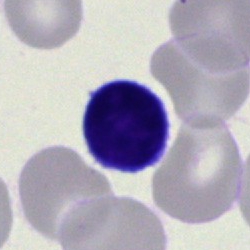
Specimen: bone marrow aspirate smear.
Classification: lymphocyte.